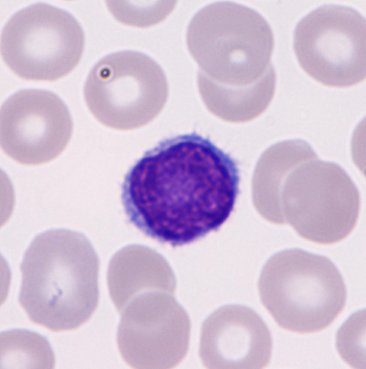Acquisition: CellaVision DM96. Peripheral blood film. 366×369.

A lymphocyte.